Bone marrow aspirate smear; brightfield microscopy, 40× oil immersion — 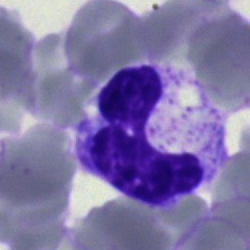 Cell — segmented neutrophil.